Pappenheim-stained. Bone marrow smear. 250 by 250 pixels.
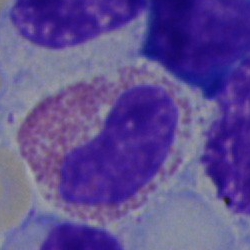 Cell — eosinophilic granulocyte.